Bone marrow aspirate smear: 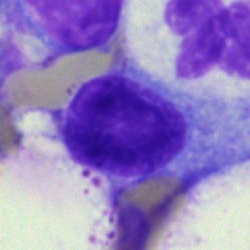
Q: What is shown here?
A: A lymphocyte.